250×250 px. Bone marrow aspirate smear. Field centered on one cell: 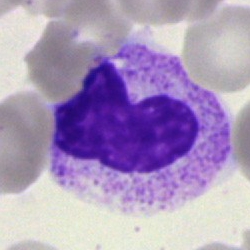
Cell type — band neutrophil.